Bone marrow smear — 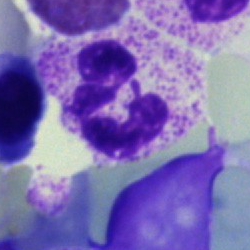 The cell type is segmented neutrophil.